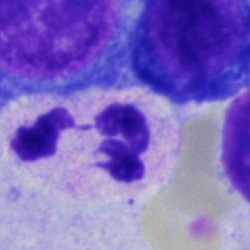
The cell shown is a polymorphonuclear neutrophil.